Pappenheim-stained · bone marrow aspirate smear.
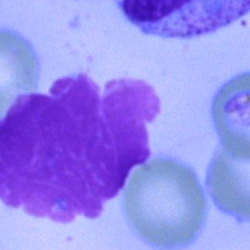An artifact.